Bone marrow aspirate smear; Pappenheim-stained.
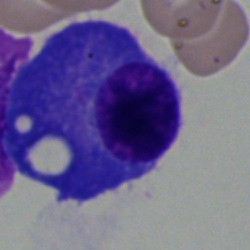

Specimen: bone marrow smear.
Cell type: plasma cell.